Bone marrow smear: 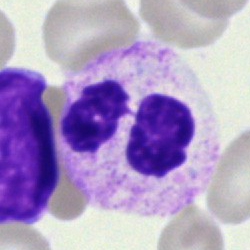 Cell: polymorphonuclear neutrophil.